Bone marrow smear:
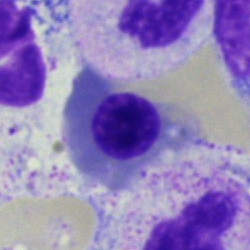

Cell at the center identified as a normoblast.